Bone marrow aspirate smear:
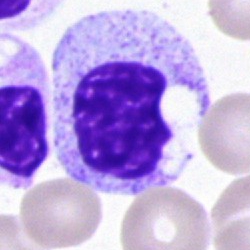Q: Which cell type is shown here?
A: Myelocyte.